Bone marrow aspirate smear; single-cell crop:
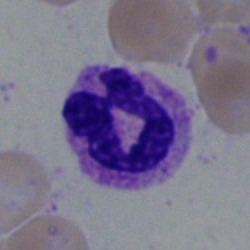

{"cell_type": "band-form neutrophil", "lineage": "myeloid"}